Image size 250×250; bone marrow aspirate smear:
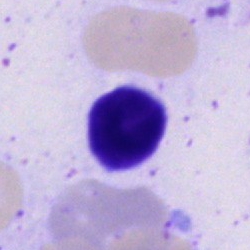
Showing a lymphocyte.